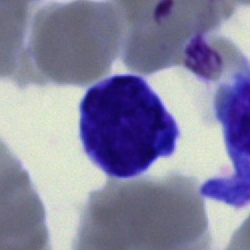
{"cell_type": "lymphocyte"}